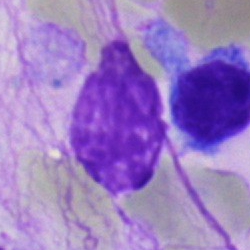

Q: What is shown here?
A: Artifact.